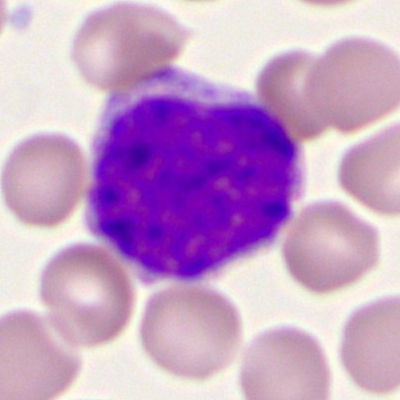
Showing a myeloblast.